Bone marrow aspirate smear:
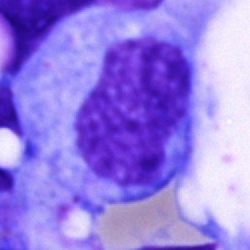 Specimen: bone marrow aspirate smear.
Morphological class: promyelocyte.
Lineage: myeloid.